Bone marrow aspirate smear · cropped around one cell · May-Grünwald-Giemsa/Pappenheim stain: 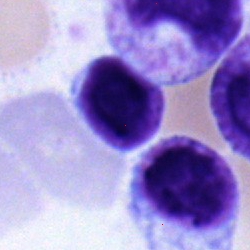Cell = lymphocyte.